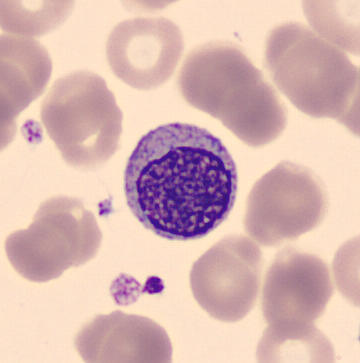 Identified as a myelocyte. Acquisition: Peripheral blood smear.